Bone marrow smear. 250×250: 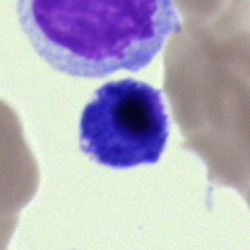
An unidentifiable cell.